Bone marrow aspirate smear.
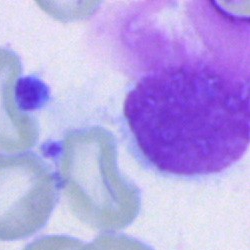Q: What is shown here?
A: Artifact.